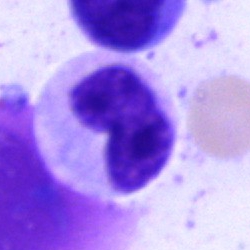
Cell at the center identified as a metamyelocyte.